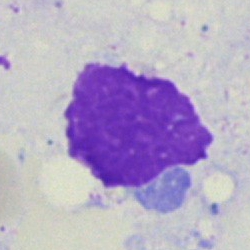
The classification is artifact.